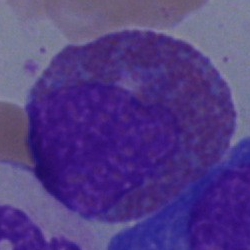Showing an eosinophilic granulocyte.